Bone marrow smear; May-Grünwald-Giemsa stain:
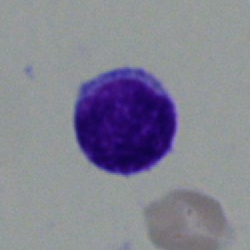
Q: Identify the cell.
A: This is a lymphocyte.